Bone marrow aspirate smear — 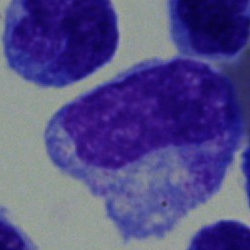
The cell type is myelocyte.